40× oil immersion. 250×250 px. Bone marrow aspirate smear
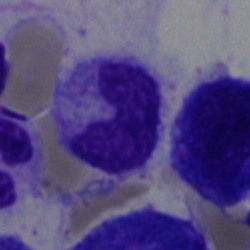
Morphology consistent with a stab cell.